Bone marrow aspirate smear. Field centered on one cell. 40× oil immersion — 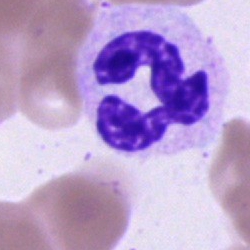
The cell is polymorphonuclear neutrophil.